Bone marrow smear: 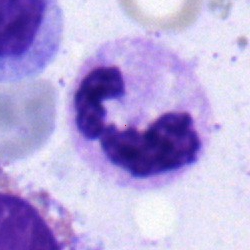

Morphological class = segmented neutrophil.